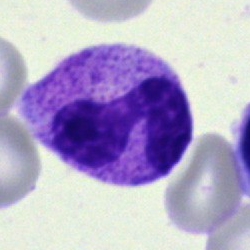 Bone marrow aspirate smear, cell at the center — segmented neutrophil.